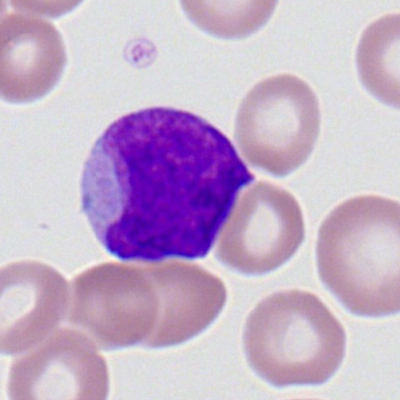

Q: What is shown here?
A: Myeloblast.